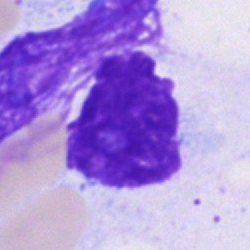Impression — artefact.